400×400 px · peripheral blood film
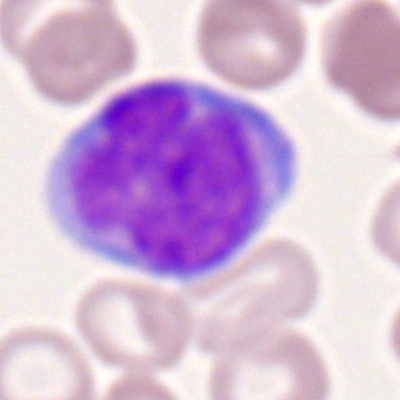

Q: Which cell type is shown here?
A: This is a monocyte.